Bone marrow aspirate smear: 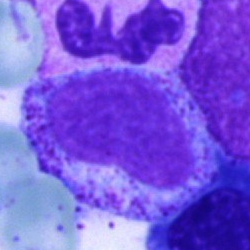Impression — metamyelocyte.